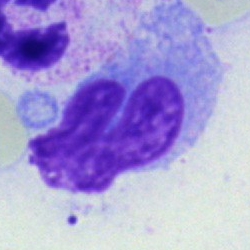

Single-cell crop from a bone marrow smear: monocyte.